Brightfield microscopy, 40× oil immersion · bone marrow aspirate smear: 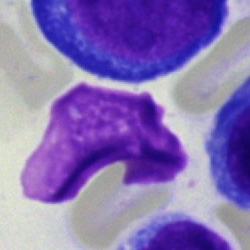 Impression — artifact.